Bone marrow aspirate smear · cell of interest centered in the field
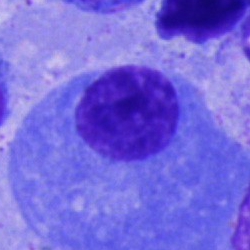
Q: What is the morphological classification of this cell?
A: A plasma cell.